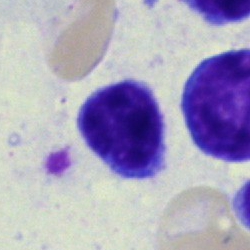
Single-cell crop from a bone marrow smear: lymphocyte.